Bone marrow aspirate smear; MGG-stained — 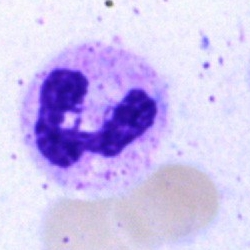

Specimen: bone marrow smear.
Classification: neutrophil (segmented).
Lineage: myeloid.